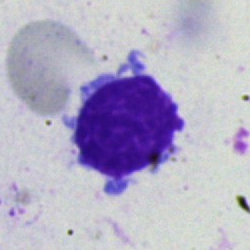

Morphology consistent with a lymphocyte.